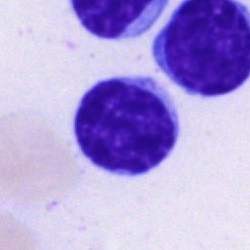 Morphological class = lymphocyte.